Single-cell crop; bone marrow smear — 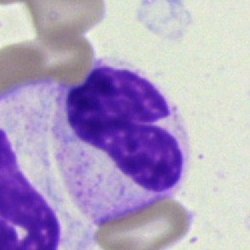

Polymorphonuclear neutrophil.